Bone marrow aspirate smear — 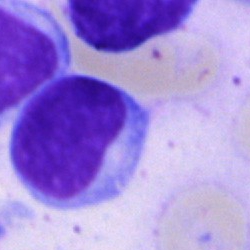Morphology → blast.